Bone marrow aspirate smear; cropped around one cell; May-Grünwald-Giemsa/Pappenheim stain — 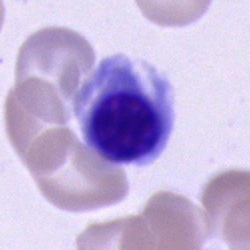
Q: What is shown here?
A: Normoblast.